Bone marrow aspirate smear:
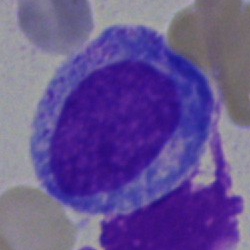
Classification — progranulocyte.